Bone marrow aspirate smear:
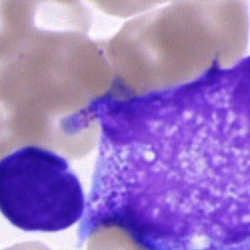The morphological class is unidentifiable cell.